Bone marrow aspirate smear: 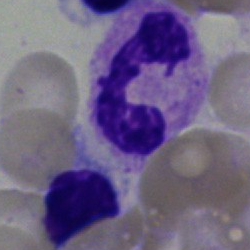 Cell: neutrophil (segmented).